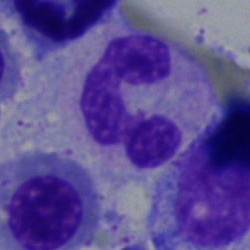

Q: What is shown here?
A: It is a polymorphonuclear neutrophil.